Bone marrow aspirate smear · May-Grünwald-Giemsa stain: 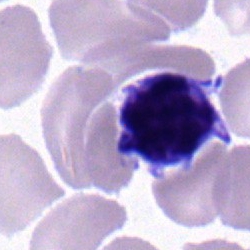The morphological class is lymphocyte.